May-Grünwald-Giemsa stain · bone marrow smear.
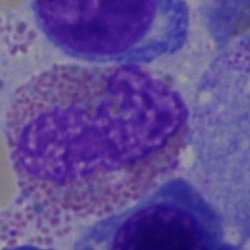
Classification: eosinophilic granulocyte.